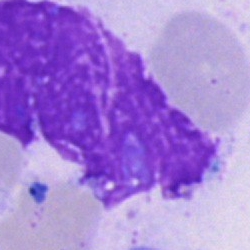Specimen: bone marrow aspirate smear.
Classification: artefact.